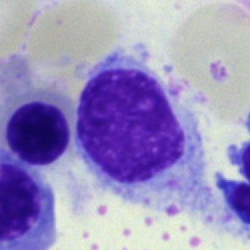
{"cell_type": "hairy cell"}